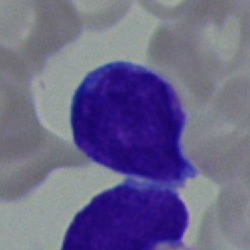 Morphological class = blast cell.